Bone marrow aspirate smear · 250×250 px.
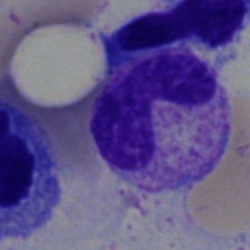

This is a polymorphonuclear neutrophil.